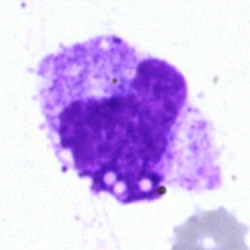
Cell at the center identified as an artefact.